Field centered on one cell · bone marrow aspirate smear.
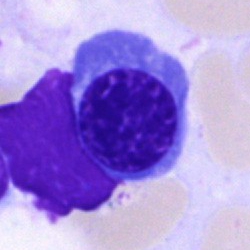

Q: Which cell type is shown here?
A: It is a nucleated red cell.